Bone marrow smear: 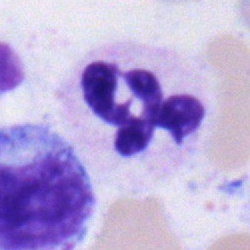The cell shown is a segmented neutrophil.